Bone marrow aspirate smear.
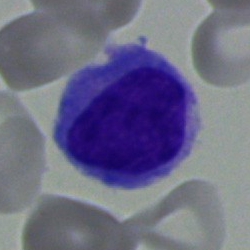
Cell at the center identified as a monocyte.